Bone marrow aspirate smear: 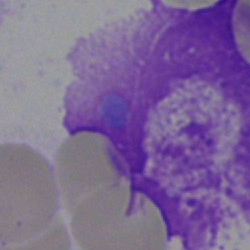Classification — artifact.